Image size 250×250. Bone marrow smear.
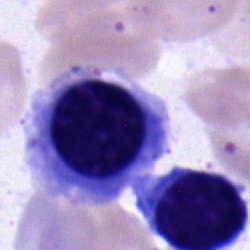Cell — normoblast.